Bone marrow aspirate smear: 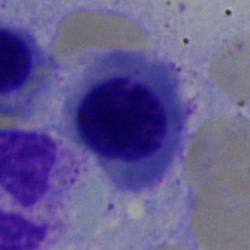
A nucleated red blood cell.